Cell of interest centered in the field · bone marrow aspirate smear.
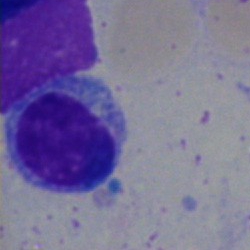

{"cell_type": "lymphocyte", "lineage": "lymphoid"}